Bone marrow smear: 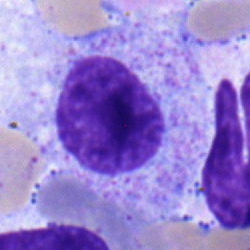 Q: What type of cell is this?
A: It is a myelocyte.